Bone marrow smear; image size 250×250.
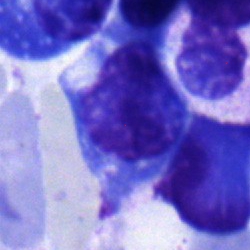A nucleated red blood cell.